Romanowsky stain; peripheral blood film:
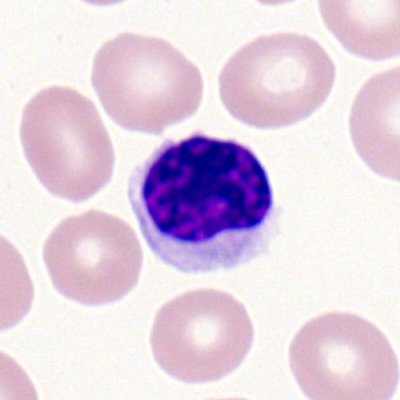 Typical lymphocyte.